Bone marrow smear: 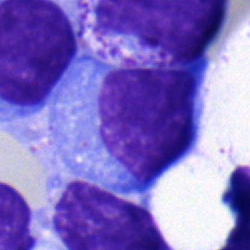Cell — plasma cell.